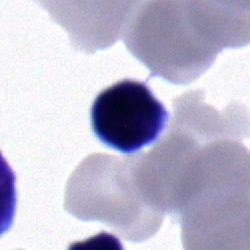{"cell_type": "lymphocyte", "lineage": "lymphoid"}